40× objective, oil immersion · May-Grünwald-Giemsa stain · bone marrow smear:
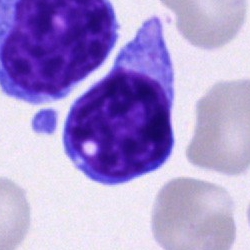

The cell type is lymphocyte.